Bone marrow smear:
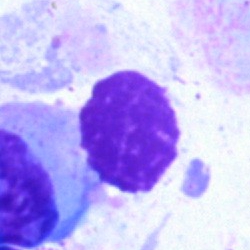Artefact.